Field centered on one cell · bone marrow aspirate smear · May-Grünwald-Giemsa stain
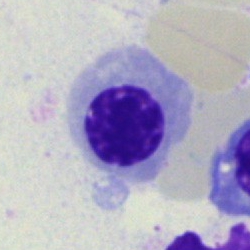 The cell is normoblast.